Bone marrow aspirate smear.
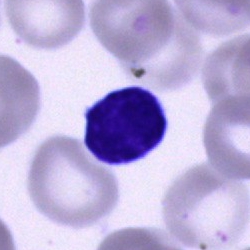
Q: What is shown here?
A: A lymphocyte.